100× oil immersion, 14.14 px/µm; peripheral blood smear:
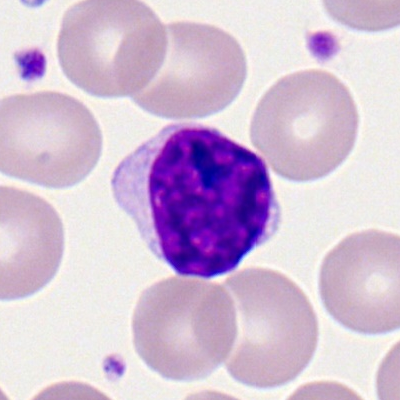 Cell type = lymphocyte.